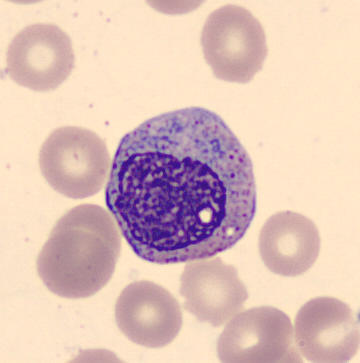 Preparation: Peripheral blood smear · 360 by 363 pixels.

{"cell_type": "myelocyte", "lineage": "myeloid"}